Bone marrow smear. May-Grünwald-Giemsa/Pappenheim stain
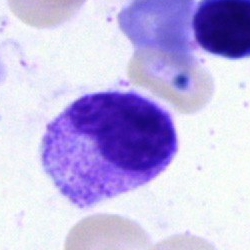 The cell shown is a metamyelocyte.